Bone marrow aspirate smear. MGG-stained:
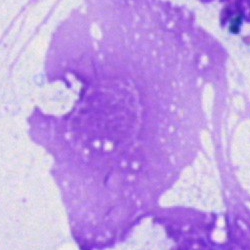Specimen: bone marrow aspirate smear.
Morphological class: artefact.